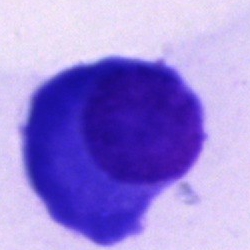Morphology — plasmacyte.